Single-cell crop. Bone marrow aspirate smear.
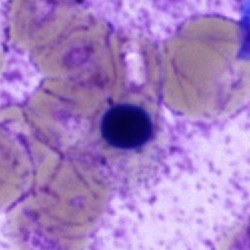
Cell type = normoblast.